Single-cell crop. Bone marrow aspirate smear — 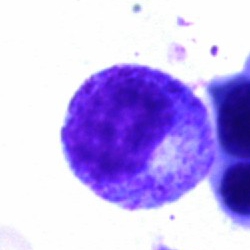 Cell at the center identified as a myelocyte.